Bone marrow smear — 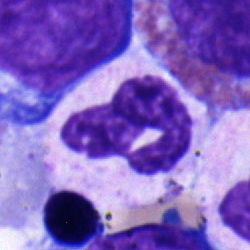
Q: What cell is this?
A: It is a polymorphonuclear neutrophil.